Bone marrow smear.
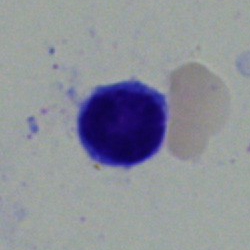

Q: What type of cell is this?
A: It is a lymphocyte.